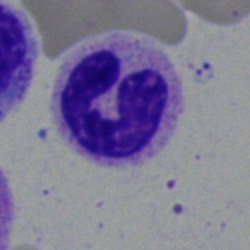Impression → stab cell.